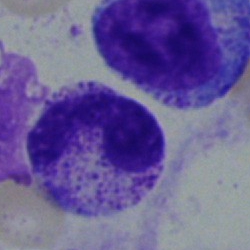 Specimen: bone marrow aspirate smear.
Classification: band neutrophil.